Bone marrow aspirate smear.
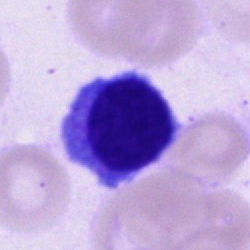 The cell type is lymphocyte.